Bone marrow smear; cropped around one cell: 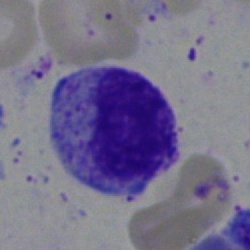 The cell is myelocyte.